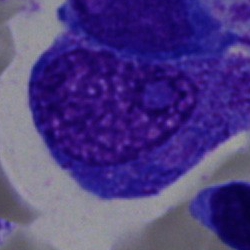
The cell is progranulocyte.